MGG-stained · bone marrow smear.
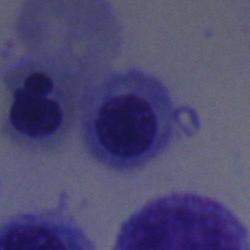
Specimen: bone marrow aspirate smear.
Cell type: normoblast.
Lineage: erythroid.